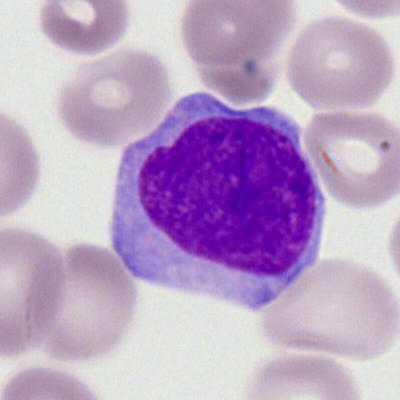
Peripheral blood smear showing a myeloblast.